Bone marrow aspirate smear; May-Grünwald-Giemsa/Pappenheim stain.
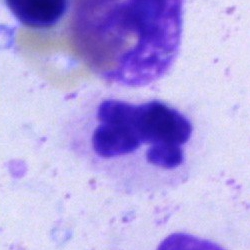

Morphology — segmented neutrophil.